Bone marrow smear — 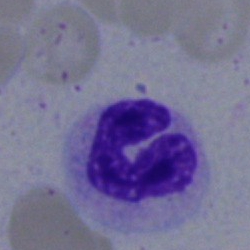
A segmented neutrophil.